Bone marrow aspirate smear; May-Grünwald-Giemsa/Pappenheim stain; cell of interest centered in the field:
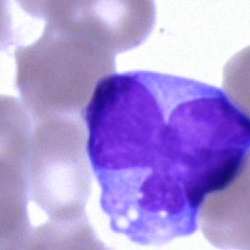
{"cell_type": "unidentifiable cell"}